Bone marrow smear
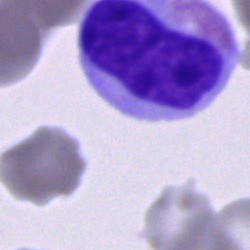

Cell — unidentifiable cell.